Bone marrow smear. May-Grünwald-Giemsa/Pappenheim stain — 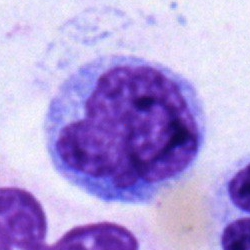
Cell at the center identified as a monocyte.